250×250; bone marrow smear.
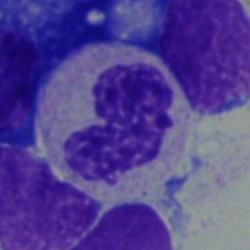

A band neutrophil.